MGG-stained. 250×250. Bone marrow aspirate smear.
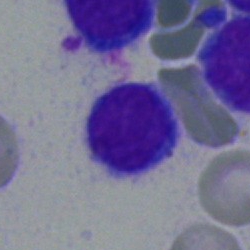 The cell shown is a lymphocyte.